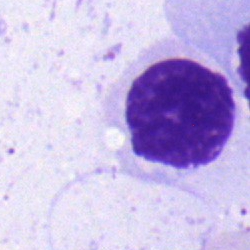
This is a nucleated red blood cell.